Bone marrow smear: 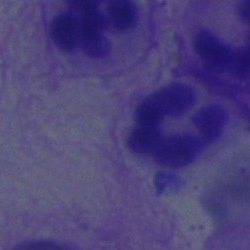
Impression — segmented neutrophil.